Bone marrow aspirate smear; brightfield microscopy, 40× oil immersion; cell of interest centered in the field.
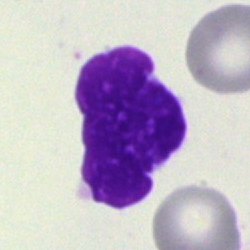 Specimen: bone marrow smear.
Cell: artefact.